Automated cell imaging (CellaVision DM96); peripheral blood film; cell of interest centered in the field
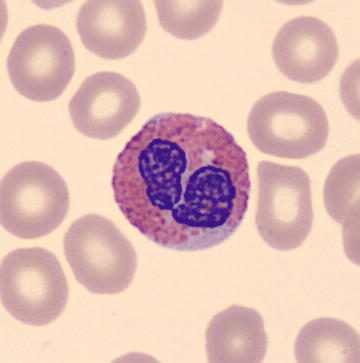
Morphology consistent with an eosinophil.